Bone marrow aspirate smear. Pappenheim-stained:
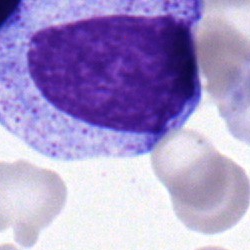
Specimen: bone marrow aspirate smear.
Cell: myelocyte.
Lineage: myeloid.